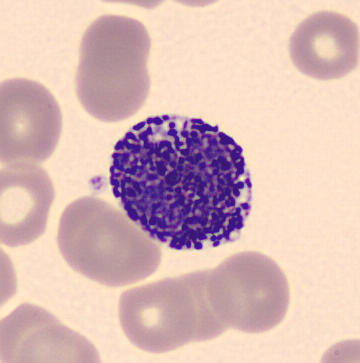

Acquisition: Peripheral blood smear.

Morphology — basophil.